Bone marrow smear:
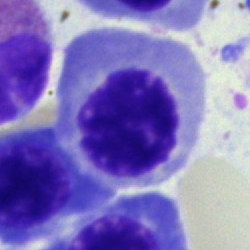
The cell type is nucleated red blood cell.